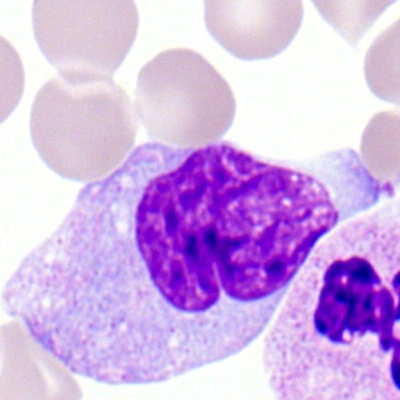
A monocyte on a peripheral blood smear.